Bone marrow smear; Pappenheim-stained; 40× objective, oil immersion — 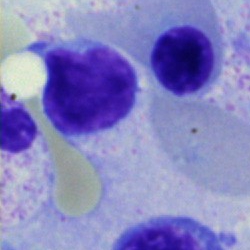

Classification: lymphocyte.